Peripheral blood smear · Romanowsky stain
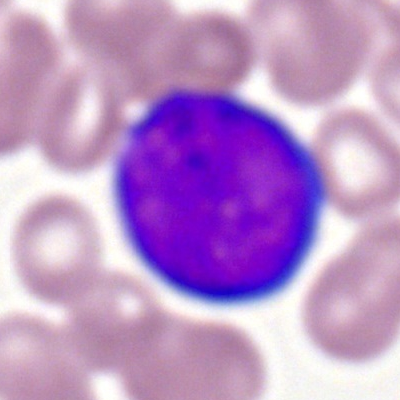 Q: What is shown here?
A: A myeloblast.